250 by 250 pixels · brightfield, 40× oil-immersion objective · bone marrow smear — 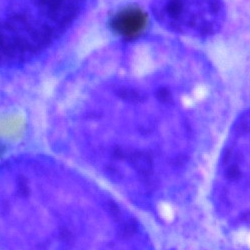

Q: Which cell type is shown here?
A: This is a metamyelocyte.